250×250 · bone marrow smear
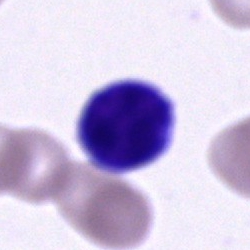Cell — lymphocyte.